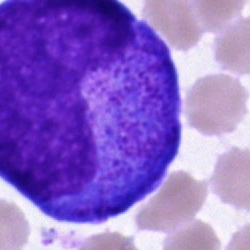 {"cell_type": "promyelocyte", "lineage": "myeloid"}